Single-cell crop; 40× objective, oil immersion; bone marrow smear: 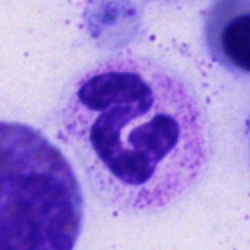
Morphological class = polymorphonuclear neutrophil.